Peripheral blood film:
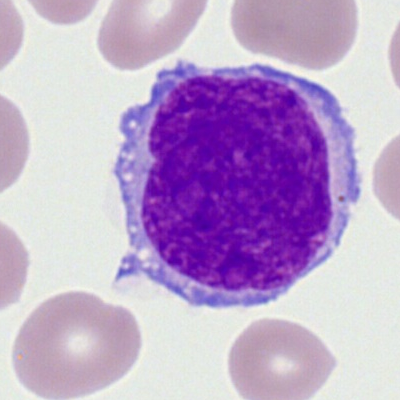Specimen: peripheral blood smear.
Morphological class: myeloid blast.
Lineage: myeloid.